Bone marrow aspirate smear; brightfield, 40× oil-immersion objective; 250 by 250 pixels: 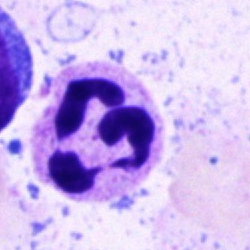 Q: What is the morphological classification of this cell?
A: A neutrophil (segmented).